Cell of interest centered in the field; bone marrow smear: 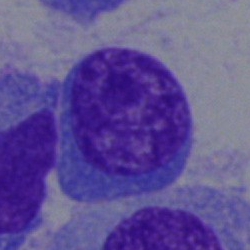 Classification: plasmacyte.